Bone marrow aspirate smear. Brightfield microscopy, 40× oil immersion: 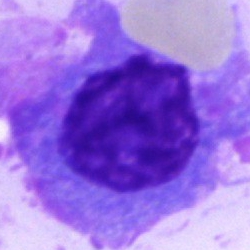
This is a plasmacyte.